Bone marrow smear · 250×250
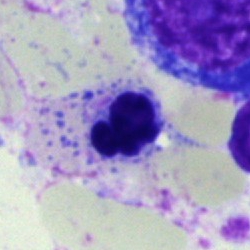The cell shown is an artefact.